Bone marrow aspirate smear.
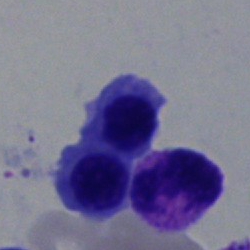
Cell — nucleated red blood cell.